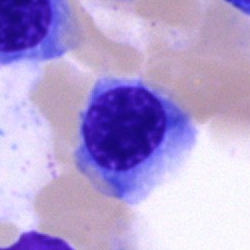 Cell = erythroblast.